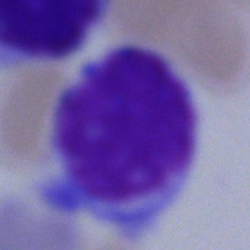

Showing an artifact.